Bone marrow smear · 250×250 · field centered on one cell
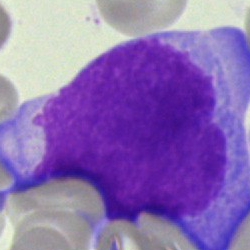

Cell type = blast.